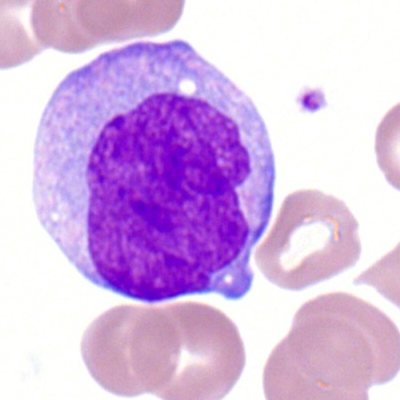

Peripheral blood film, cell at the center — monocyte.